Bone marrow smear — 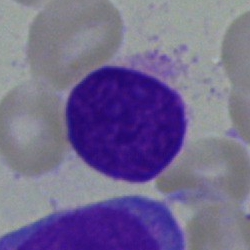
Morphology — artifact.